May-Grünwald-Giemsa stain; bone marrow smear; 250 by 250 pixels: 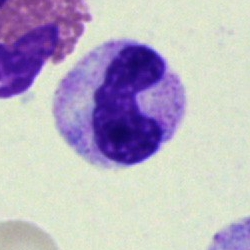 Morphological class: band-form neutrophil.